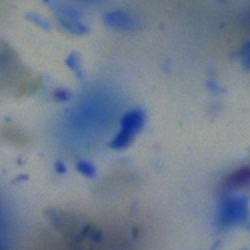 An artefact.